Bone marrow aspirate smear. MGG-stained. Image size 250×250.
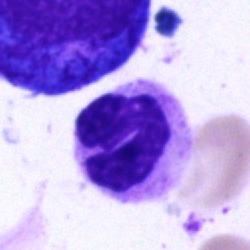Polymorphonuclear neutrophil.